Bone marrow aspirate smear; brightfield, 40× oil-immersion objective; single-cell crop: 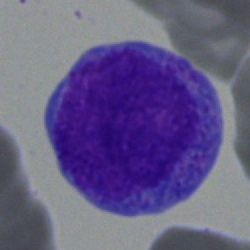

The cell shown is a progranulocyte.